Bone marrow aspirate smear
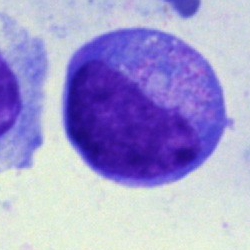

Q: Which cell type is shown here?
A: It is a blast.